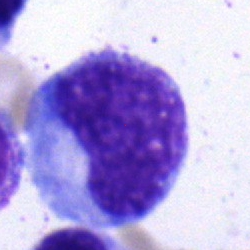A progranulocyte.